Cell of interest centered in the field; MGG-stained; bone marrow smear:
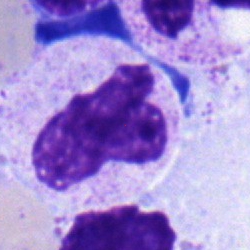The cell shown is a neutrophil (band).